Bone marrow smear: 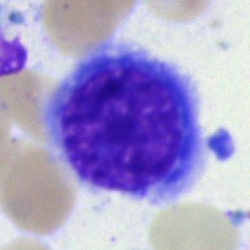

Q: Identify the cell.
A: A nucleated red cell.